Bone marrow smear
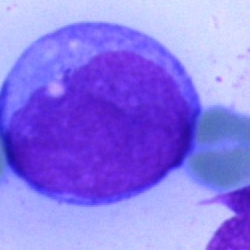 {"cell_type": "blast"}